Bone marrow smear
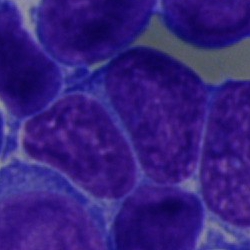 Showing a blast.